Peripheral blood film.
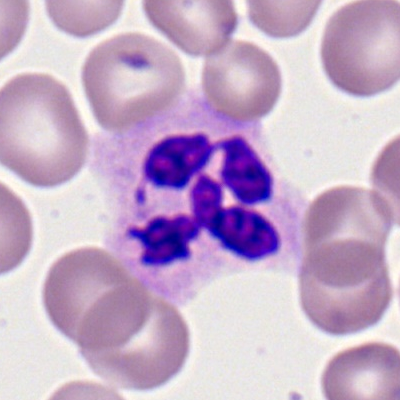

The cell shown is a polymorphonuclear neutrophil.